Pappenheim-stained. Bone marrow aspirate smear
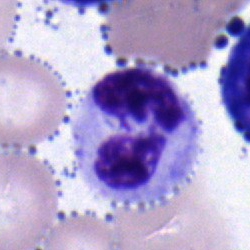
Morphological class — polymorphonuclear neutrophil.